Bone marrow smear; May-Grünwald-Giemsa stain: 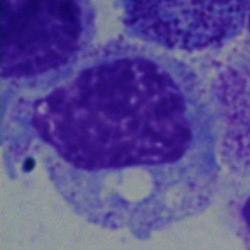
Cell at the center identified as a myelocyte.